Bone marrow smear
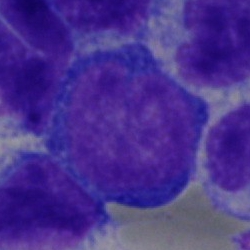 {"cell_type": "normoblast"}